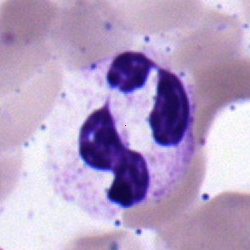Specimen: bone marrow smear.
Cell type: polymorphonuclear neutrophil.
Lineage: myeloid.